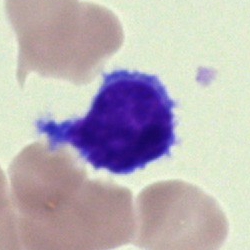

The cell shown is a lymphocyte.